Bone marrow aspirate smear · 40× oil immersion · May-Grünwald-Giemsa stain.
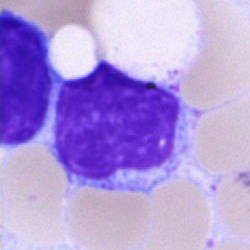Cell — lymphocyte.